250×250 px; bone marrow smear; May-Grünwald-Giemsa stain.
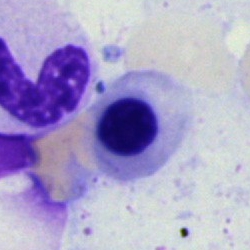
Morphological class — erythroblast.